Bone marrow smear: 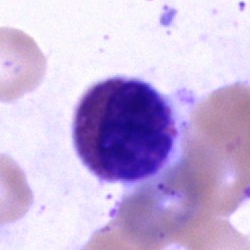
Morphology consistent with an eosinophil.